Field centered on one cell · bone marrow aspirate smear · May-Grünwald-Giemsa stain: 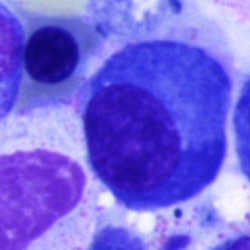

The cell is plasmacyte.